Bone marrow aspirate smear.
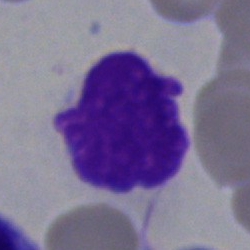
{"cell_type": "artefact"}